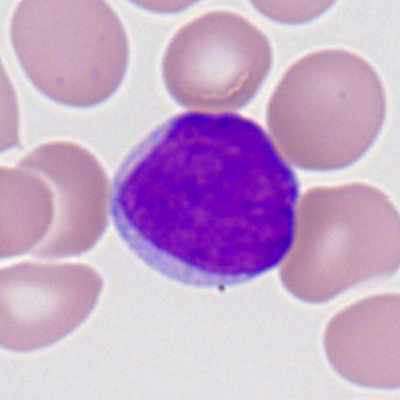The cell is myeloid blast.